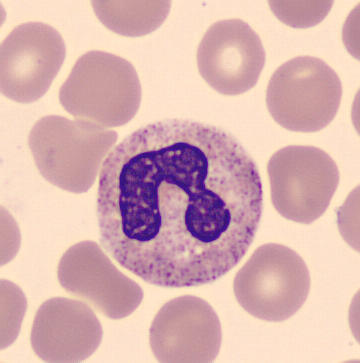

Cell: stab cell.